Bone marrow smear. 250 by 250 pixels — 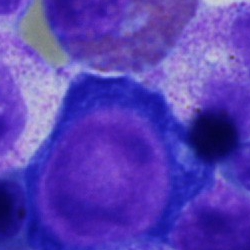

The cell shown is a proerythroblast.